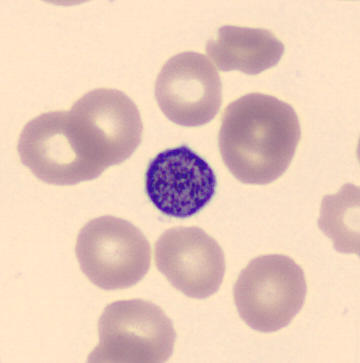

Q: What is this?
A: It is a platelet (thrombocyte).